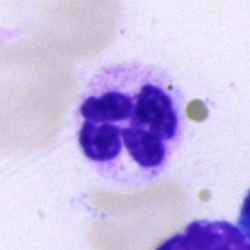
Morphology → polymorphonuclear neutrophil.